Peripheral blood film:
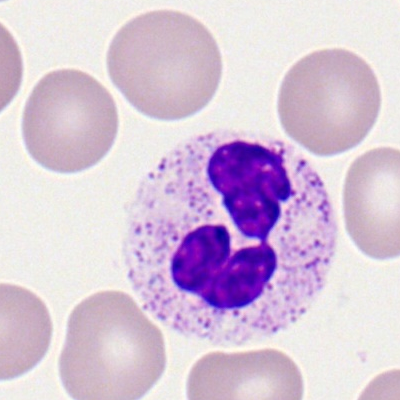

Morphology consistent with a segmented neutrophil.